Bone marrow smear.
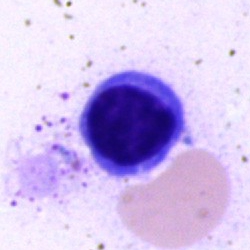 Morphology → lymphocyte.